May-Grünwald-Giemsa stain. Bone marrow aspirate smear
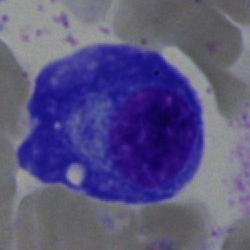 Plasmacyte.